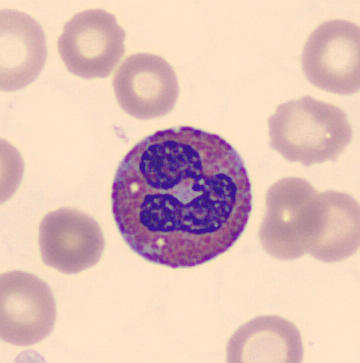

Morphology — eosinophilic granulocyte.